400 by 400 pixels; Romanowsky stain; peripheral blood smear:
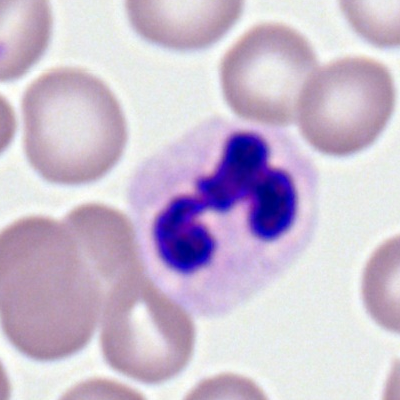The cell shown is a neutrophil (segmented).